Peripheral blood smear: 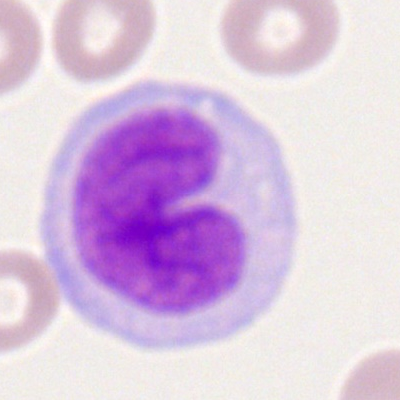
The cell is monocyte.